Bone marrow smear.
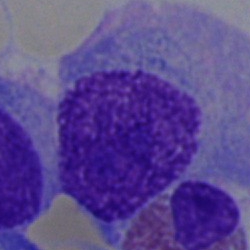Specimen: bone marrow aspirate smear.
Cell type: plasmacyte.